Bone marrow smear.
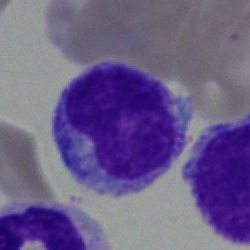 Morphology — lymphocyte.